Bone marrow aspirate smear · 40× objective, oil immersion: 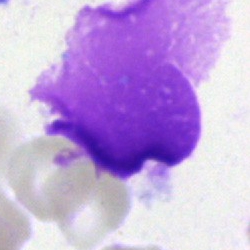 An artifact.